Bone marrow smear
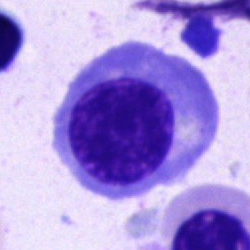
Morphology consistent with a nucleated red cell.